Bone marrow smear — 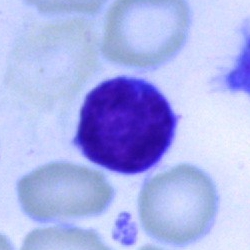

Morphology consistent with a lymphocyte.